Brightfield, 40× oil-immersion objective · MGG-stained · bone marrow smear
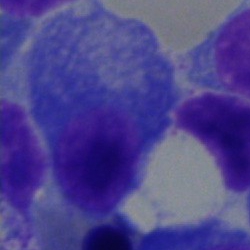Impression → plasma cell.